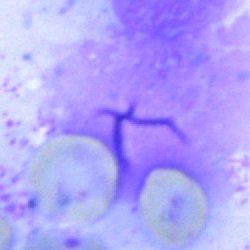Specimen: bone marrow smear.
Morphological class: artefact.